Bone marrow aspirate smear.
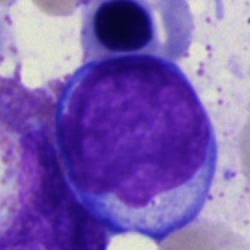
Blast cell.